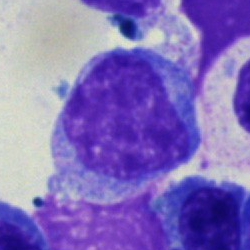 Bone marrow aspirate smear, cell at the center — blast cell.